Bone marrow smear. 250×250. Single-cell crop
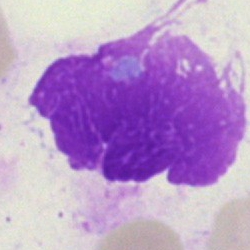

This is an artefact.